Pappenheim-stained; bone marrow smear.
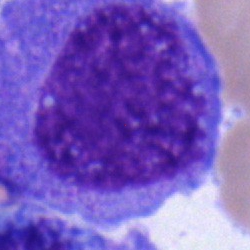

{"cell_type": "blast"}